Image size 250×250; bone marrow aspirate smear.
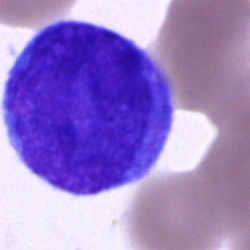
Cell type = blast.